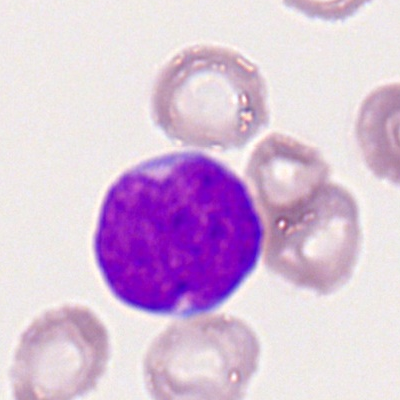
Morphological class = myeloblast.